Bone marrow aspirate smear
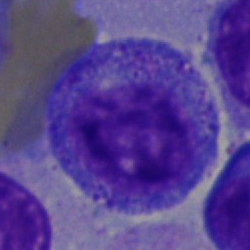

Showing a promyelocyte.